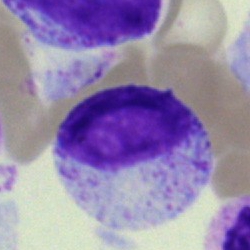

Morphology consistent with a myelocyte.